Bone marrow aspirate smear
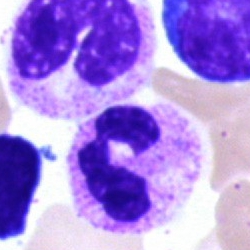

Q: What is the morphological classification of this cell?
A: This is a neutrophil (segmented).